Bone marrow smear. Cell of interest centered in the field:
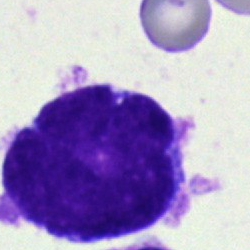 Specimen: bone marrow aspirate smear.
Morphological class: blast cell.